Peripheral blood film: 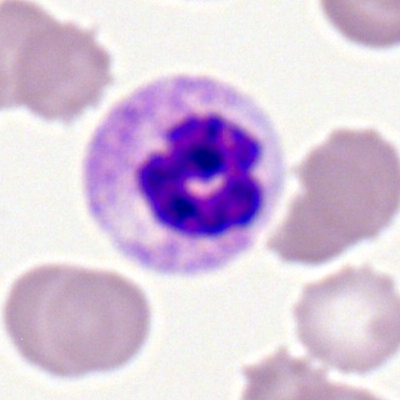 This is a neutrophil (segmented).